Bone marrow smear.
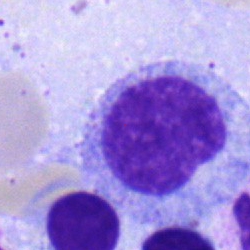Myelocyte.